Bone marrow aspirate smear: 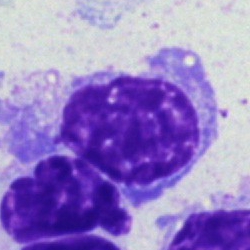
Morphological class = plasma cell.